Bone marrow aspirate smear
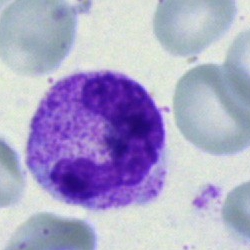Classification = segmented neutrophil.